Bone marrow smear; 40× objective, oil immersion.
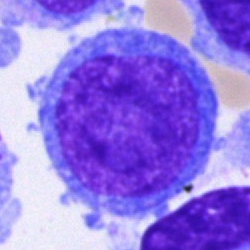

Q: Identify the cell.
A: A blast.